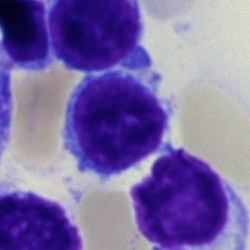A lymphocyte.